Bone marrow aspirate smear:
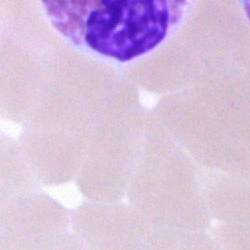Specimen: bone marrow smear.
Cell: artifact.